250×250 px; bone marrow aspirate smear:
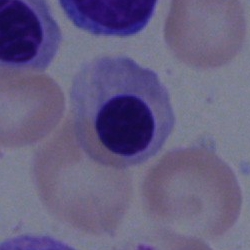Specimen: bone marrow smear.
Cell type: erythroblast.